Single-cell crop; bone marrow smear: 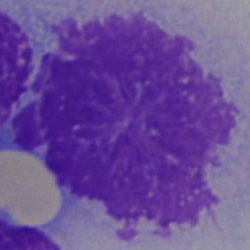
Specimen: bone marrow aspirate smear.
Cell type: artefact.